Brightfield, 40× oil-immersion objective · May-Grünwald-Giemsa stain · bone marrow smear
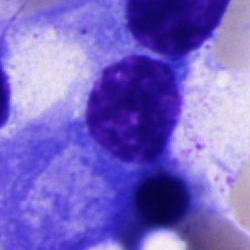 Showing a plasmacyte.